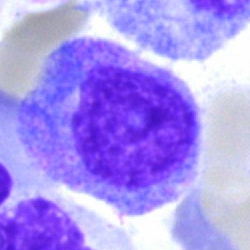
Bone marrow smear showing a myelocyte.